Bone marrow smear. MGG-stained. Single-cell crop
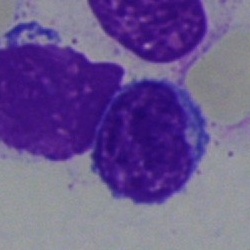

Q: What type of cell is this?
A: A lymphocyte.